Bone marrow smear · 250 by 250 pixels · Pappenheim-stained.
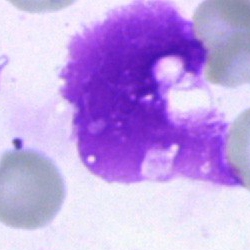

Morphology consistent with an artefact.